Bone marrow smear · 250×250:
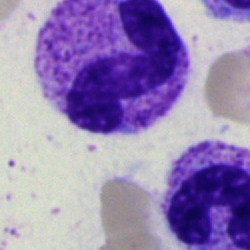
Cell at the center identified as a neutrophil (segmented).